Bone marrow aspirate smear — 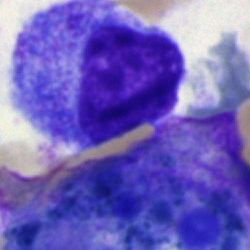
Classification = unidentifiable cell.